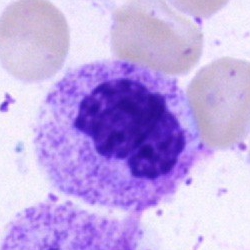 Bone marrow smear showing a polymorphonuclear neutrophil.